250×250. Cell of interest centered in the field. Bone marrow smear:
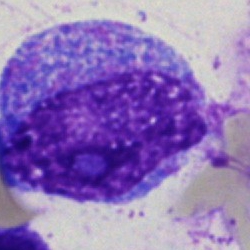

Morphological class: promyelocyte.